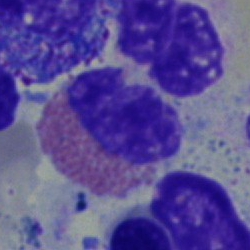

Morphological class: eosinophilic granulocyte.